400×400 px · peripheral blood film · Romanowsky stain
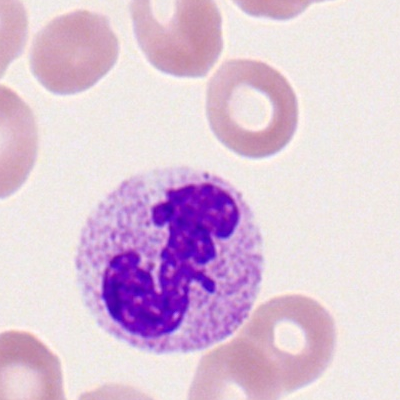

This is a polymorphonuclear neutrophil.